Brightfield, 40× oil-immersion objective; bone marrow smear — 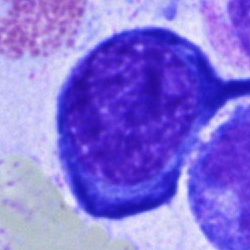

Q: What is shown here?
A: It is a normoblast.